May-Grünwald-Giemsa/Pappenheim stain. 40× objective, oil immersion. Bone marrow aspirate smear:
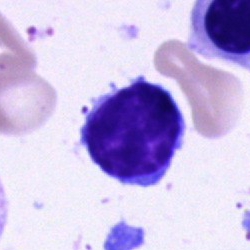Q: What is shown here?
A: A lymphocyte.